Bone marrow aspirate smear: 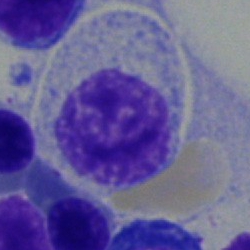A myelocyte.